Bone marrow aspirate smear:
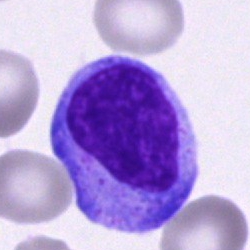

Showing an unidentifiable cell.